Bone marrow smear:
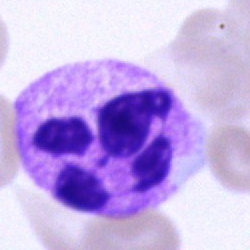Morphology — neutrophil (segmented).